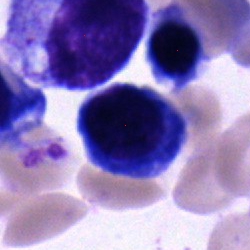 A nucleated red blood cell on a bone marrow smear.